Peripheral blood film
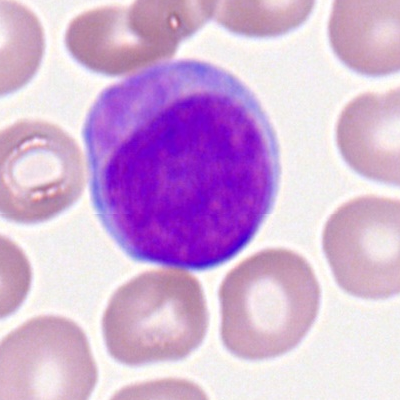 Q: What type of cell is this?
A: A myeloblast.